Single-cell crop; bone marrow smear:
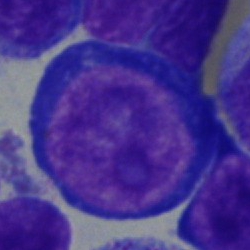 Q: What is shown here?
A: It is a proerythroblast.